Peripheral blood film: 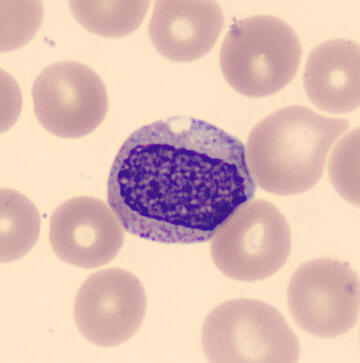

The cell shown is a myelocyte.